Bone marrow aspirate smear: 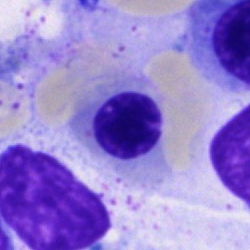 Morphology — nucleated red blood cell.